Bone marrow aspirate smear.
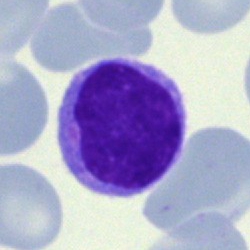
This is a nucleated red cell.